Cropped around one cell · bone marrow smear
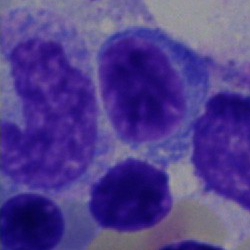 Showing a normoblast.